250×250. Bone marrow aspirate smear.
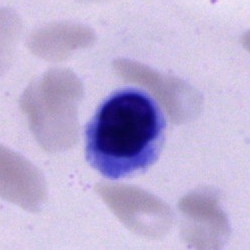Unidentifiable cell.